Bone marrow aspirate smear · cell of interest centered in the field: 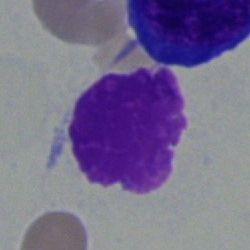 The cell shown is an artefact.